Bone marrow aspirate smear.
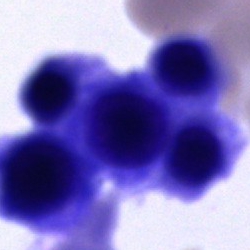 An unidentifiable cell.